Pappenheim-stained · bone marrow aspirate smear · field centered on one cell — 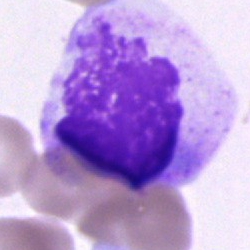

Q: What is shown here?
A: An artefact.